Bone marrow smear
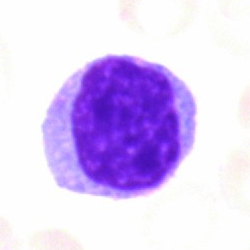Cell = monocyte.